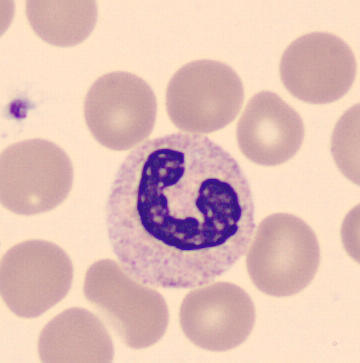 Preparation: Peripheral blood film.
Q: What cell is this?
A: This is a stab cell.